Bone marrow smear.
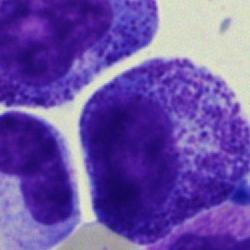Specimen: bone marrow aspirate smear.
Cell: progranulocyte.